Bone marrow smear: 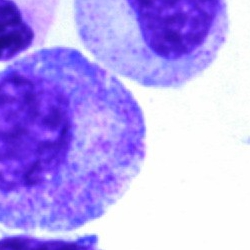 The cell shown is a progranulocyte.